Bone marrow smear: 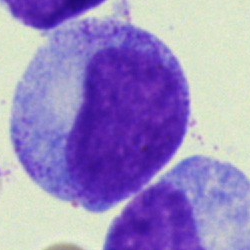

Morphological class = progranulocyte.